Bone marrow smear:
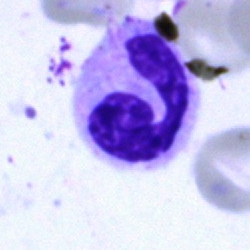

Polymorphonuclear neutrophil.